Bone marrow aspirate smear; cell of interest centered in the field
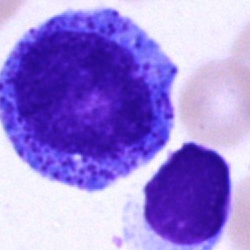 A promyelocyte.